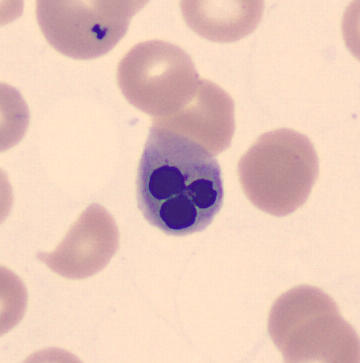 Acquisition: Peripheral blood smear. This is a nucleated red blood cell.